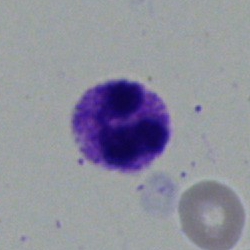The cell type is segmented neutrophil.